Bone marrow smear.
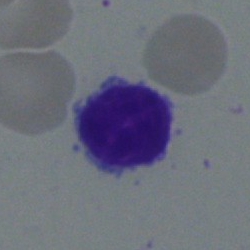
Q: What cell is this?
A: Lymphocyte.